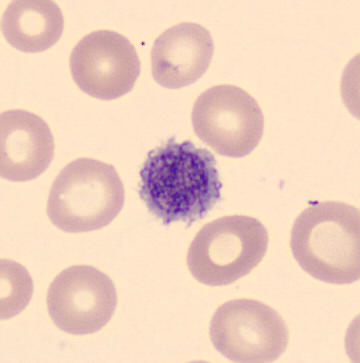
Specimen: peripheral blood smear.
Cell type: platelet.